Bone marrow smear; 40× oil immersion:
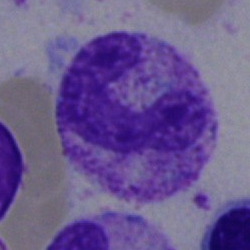
Classification: neutrophil (segmented).